Single-cell crop; bone marrow smear — 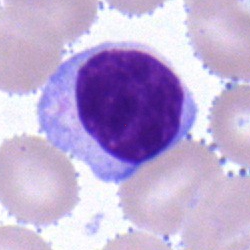 Q: What is shown here?
A: Lymphocyte.